Bone marrow aspirate smear.
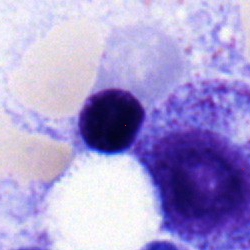 A normoblast.